Bone marrow aspirate smear:
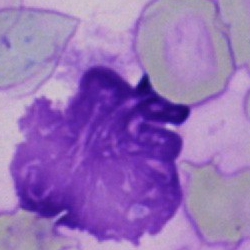
Q: What is shown here?
A: Artifact.